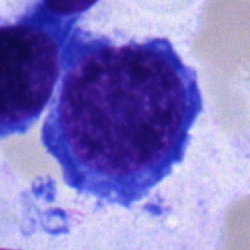 This is a nucleated red cell.